MGG-stained · 250×250 · bone marrow aspirate smear — 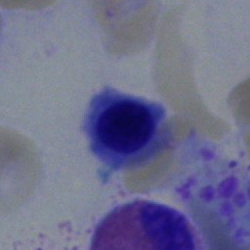 Specimen: bone marrow aspirate smear.
Classification: normoblast.